Brightfield microscopy, 40× oil immersion. Bone marrow aspirate smear:
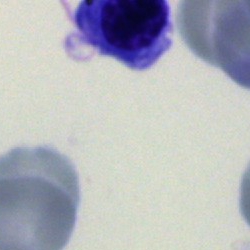Q: What cell is this?
A: An unidentifiable cell.